Bone marrow aspirate smear; cropped around one cell: 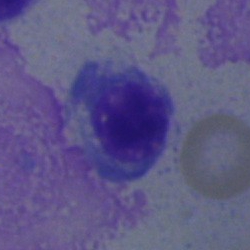Classification — artefact.